Bone marrow aspirate smear: 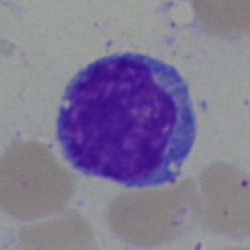
Morphology consistent with a lymphocyte.